250 by 250 pixels; single-cell crop; bone marrow smear: 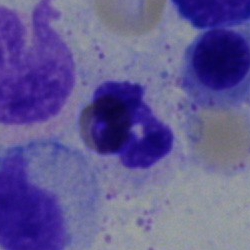Morphological class: polymorphonuclear neutrophil.